Image size 250×250. Cropped around one cell. Bone marrow aspirate smear — 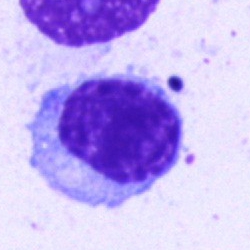Lymphocyte.